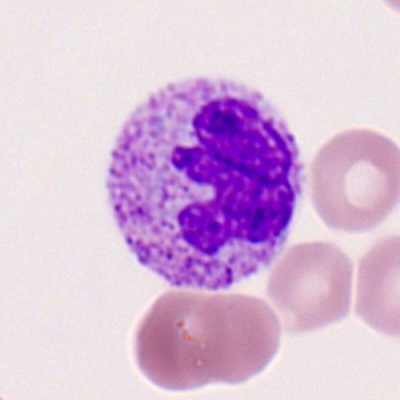
Polymorphonuclear neutrophil.